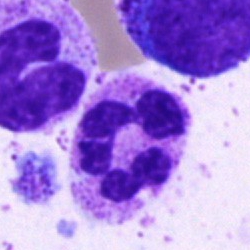{"cell_type": "polymorphonuclear neutrophil", "lineage": "myeloid"}